Bone marrow smear:
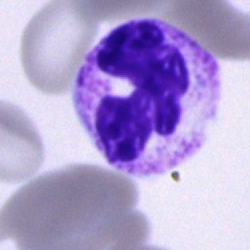Cell type = polymorphonuclear neutrophil.